Bone marrow smear
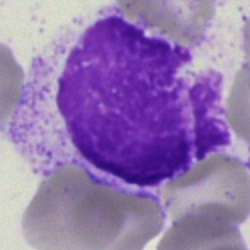 Artifact.